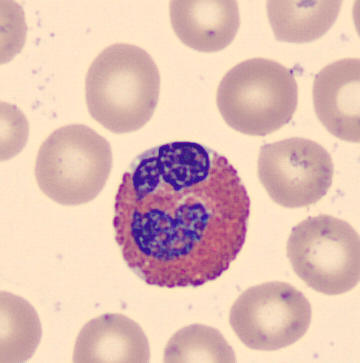

Preparation: Peripheral blood smear. Impression — eosinophilic granulocyte.